Bone marrow aspirate smear — 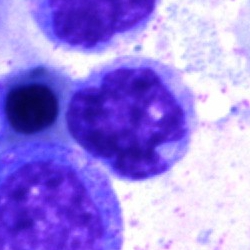
A monocyte.